Bone marrow smear. 250 by 250 pixels. 40× objective, oil immersion:
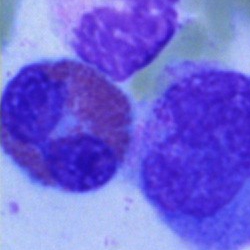 Morphology — eosinophilic granulocyte.